Image size 250×250; bone marrow smear — 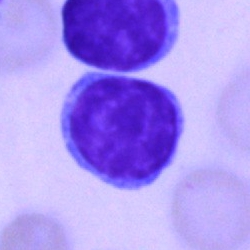
Cell at the center identified as a lymphocyte.